Bone marrow smear.
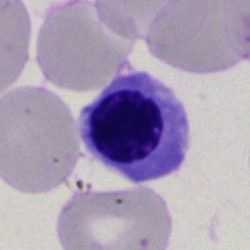 Cell type — nucleated red cell.